Bone marrow smear; brightfield microscopy, 40× oil immersion: 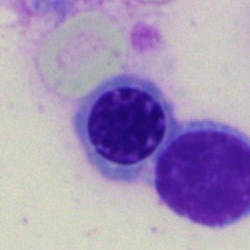

{"cell_type": "nucleated red cell", "lineage": "erythroid"}